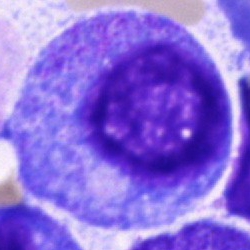Specimen: bone marrow aspirate smear.
Classification: promyelocyte.
Lineage: myeloid.